Peripheral blood smear. Cropped around one cell:
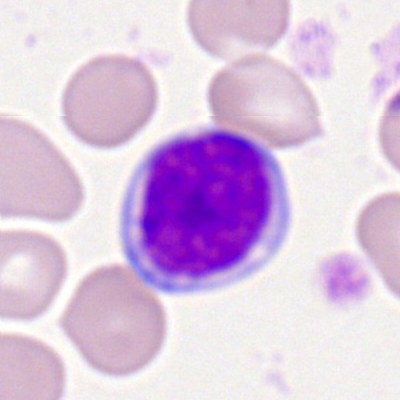 The cell shown is a typical lymphocyte.